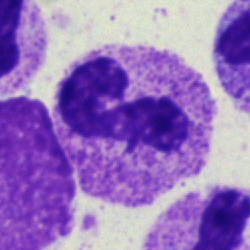
Morphology → neutrophil (segmented).